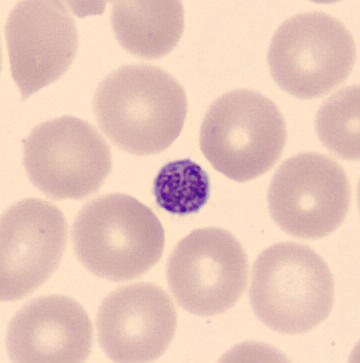Image: Peripheral blood film. Image size 360×363. May Grünwald-Giemsa stain.

The cell type is platelet.